Brightfield, 40× oil-immersion objective · bone marrow smear:
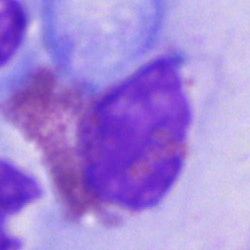{"cell_type": "unidentifiable cell"}